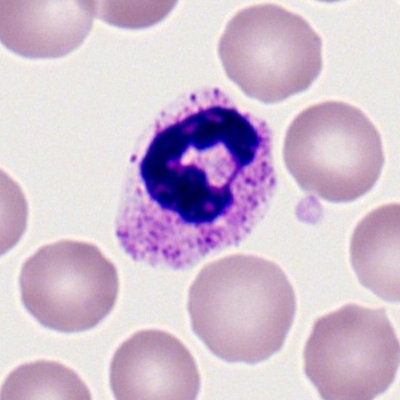

Classification: polymorphonuclear neutrophil.